Brightfield microscopy, 40× oil immersion · bone marrow smear:
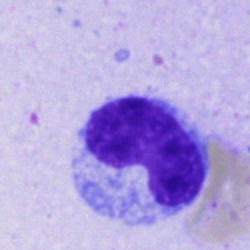Showing a metamyelocyte.